Brightfield, 40× oil-immersion objective. Bone marrow aspirate smear — 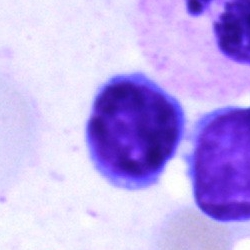 Specimen: bone marrow smear.
Morphological class: lymphocyte.